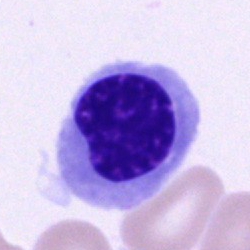 Classification = nucleated red blood cell.